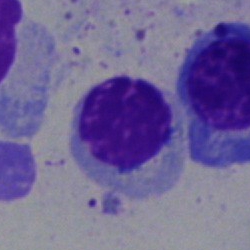Single-cell crop from a bone marrow smear: nucleated red blood cell.